Bone marrow aspirate smear: 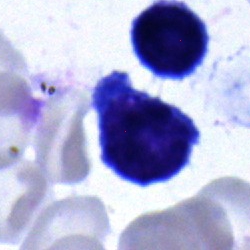 Morphology — lymphocyte.